Bone marrow aspirate smear; Pappenheim-stained:
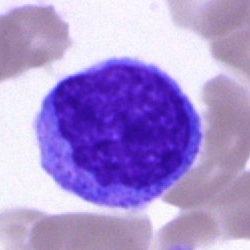This is a blast.